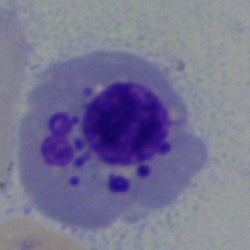

Morphological class — nucleated red cell.